Bone marrow aspirate smear — 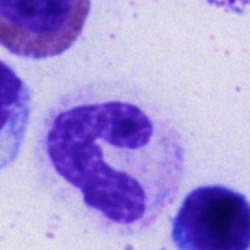
Cell at the center identified as a neutrophil (band).